Brightfield, 40× oil-immersion objective. 250 by 250 pixels. Bone marrow smear — 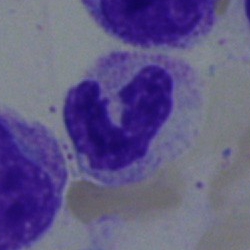

{"cell_type": "neutrophil (band)"}